Peripheral blood film. 360×363 px: 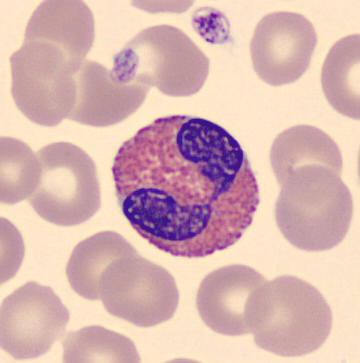
Cell — eosinophil.